Romanowsky-stained. Peripheral blood film: 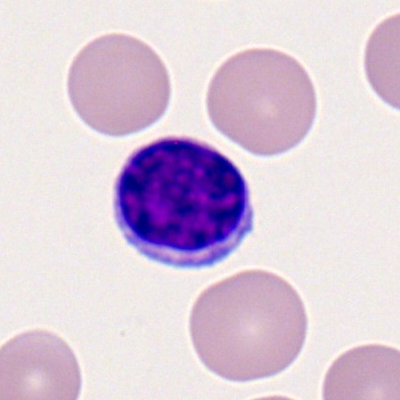 Morphological class: lymphocyte.